Bone marrow smear: 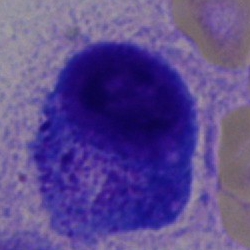Q: What is the morphological classification of this cell?
A: A progranulocyte.